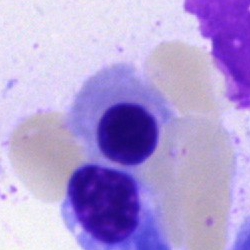Specimen: bone marrow smear.
Morphological class: nucleated red cell.
Lineage: erythroid.